Bone marrow smear: 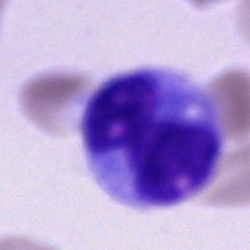
Q: What cell is this?
A: Monocyte.